Cropped around one cell · peripheral blood smear — 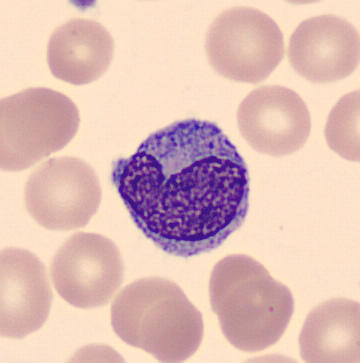 Cell — monocyte.